Brightfield microscopy, 40× oil immersion; bone marrow smear:
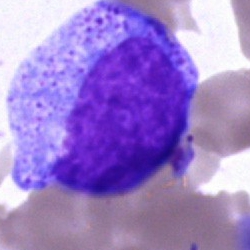

Q: Identify the cell.
A: A progranulocyte.